Single-cell crop; bone marrow aspirate smear:
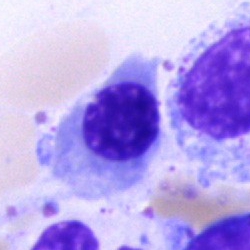{"cell_type": "nucleated red blood cell", "lineage": "erythroid"}